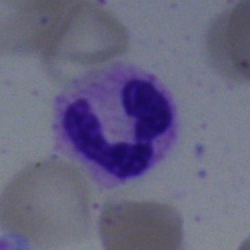Bone marrow smear showing a neutrophil (segmented).